Bone marrow smear: 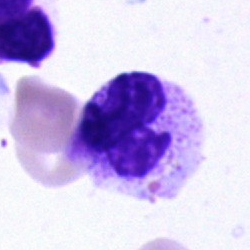
Cell — polymorphonuclear neutrophil.